Bone marrow aspirate smear; May-Grünwald-Giemsa stain.
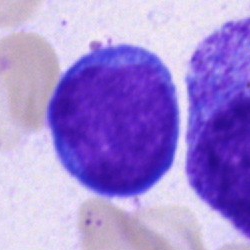

Morphology consistent with a blast.